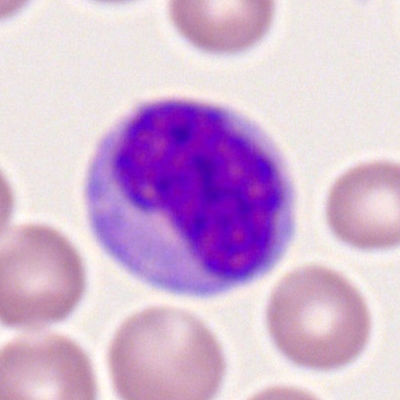 Classification: monocyte.